Brightfield microscopy, 40× oil immersion · May-Grünwald-Giemsa stain · bone marrow aspirate smear — 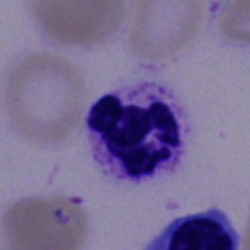 Impression → polymorphonuclear neutrophil.